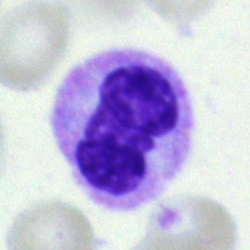 {"cell_type": "neutrophil (segmented)", "lineage": "myeloid"}